Bone marrow aspirate smear.
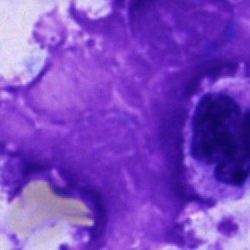Q: What is shown here?
A: It is an artefact.